Bone marrow aspirate smear — 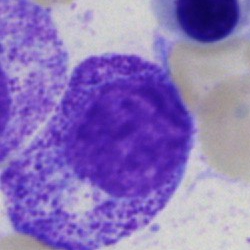Morphological class: myelocyte.